Bone marrow aspirate smear — 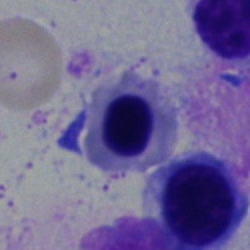

Impression — normoblast.